Bone marrow smear; 250 by 250 pixels; May-Grünwald-Giemsa/Pappenheim stain: 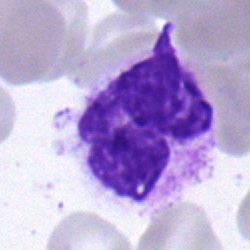 This is a polymorphonuclear neutrophil.